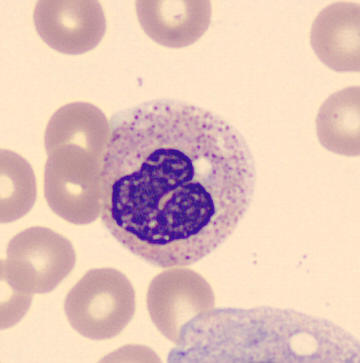

Single-cell crop from a peripheral blood smear: stab cell.